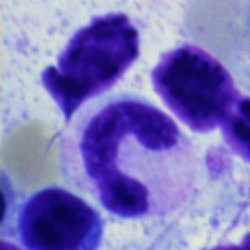Specimen: bone marrow smear.
Cell: segmented neutrophil.
Lineage: myeloid.